Peripheral blood smear.
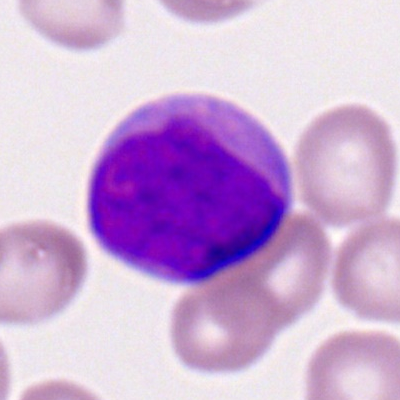Cell — myeloid blast.